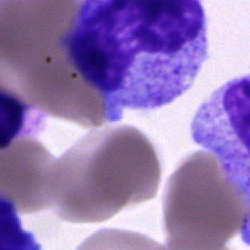
Q: What type of cell is this?
A: Unidentifiable cell.